Bone marrow smear. Brightfield, 40× oil-immersion objective
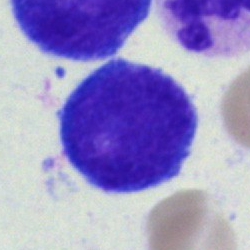 {"cell_type": "pronormoblast", "lineage": "erythroid"}